Peripheral blood smear:
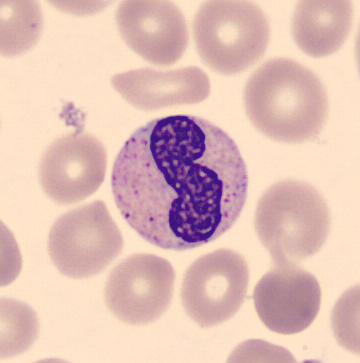Classification: band-form neutrophil.